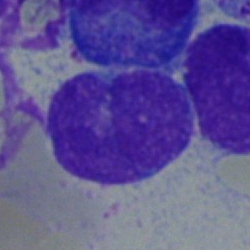Morphology → blast.